Peripheral blood smear. 100× oil immersion, 14.14 px/µm. Cell of interest centered in the field — 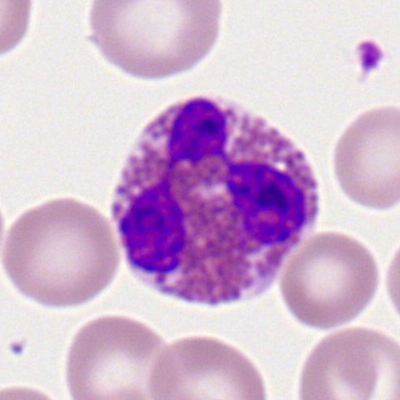
Q: Identify the cell.
A: An eosinophilic granulocyte.